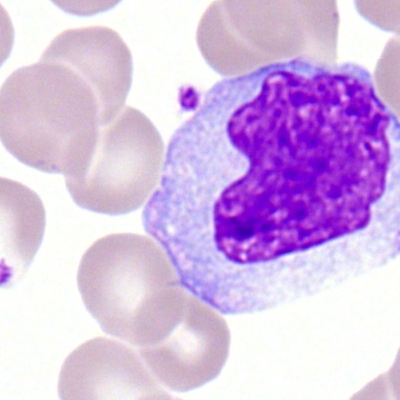Morphology → monocyte.